Bone marrow aspirate smear · 40× oil immersion
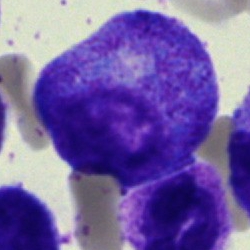
Impression → progranulocyte.